Single-cell crop; 40× oil immersion; bone marrow aspirate smear: 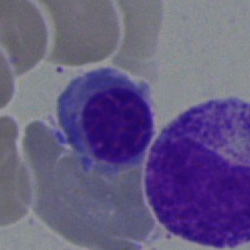
A nucleated red blood cell.